Peripheral blood film — 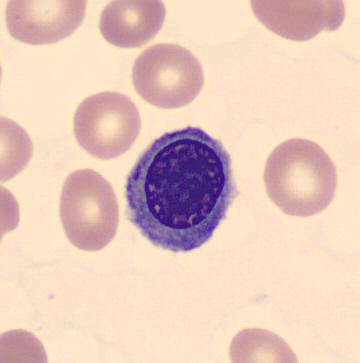 Specimen: peripheral blood film.
Classification: erythroblast.
Lineage: erythroid.